Bone marrow aspirate smear — 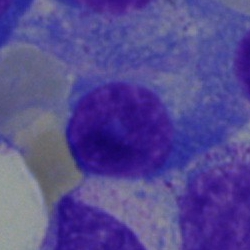 Morphology consistent with a plasmacyte.